Bone marrow aspirate smear; 250×250 px; MGG-stained — 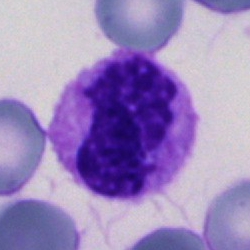The classification is polymorphonuclear neutrophil.